Bone marrow aspirate smear · cell of interest centered in the field · image size 250×250.
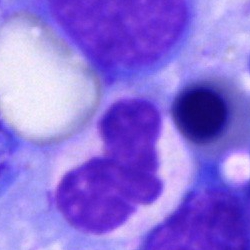

Cell at the center identified as a segmented neutrophil.